Bone marrow smear:
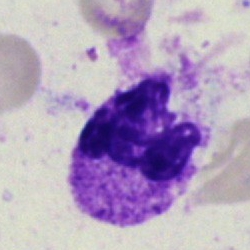 Q: What is shown here?
A: Artifact.